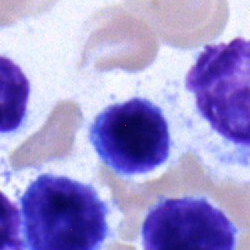Cell at the center identified as a lymphocyte.